Bone marrow smear · cell of interest centered in the field: 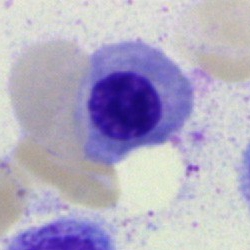Q: What is the morphological classification of this cell?
A: It is a normoblast.